40× objective, oil immersion · May-Grünwald-Giemsa stain · bone marrow smear: 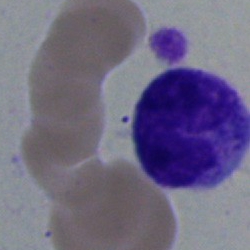{"cell_type": "monocyte", "lineage": "myeloid"}